Bone marrow aspirate smear. May-Grünwald-Giemsa stain. Single-cell crop.
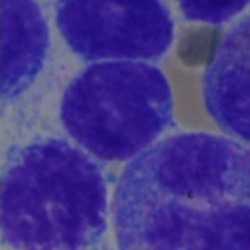The cell shown is a lymphocyte.